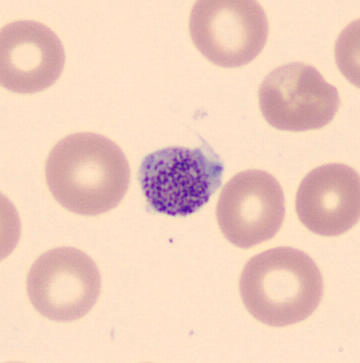

Morphology consistent with a platelet (thrombocyte).

Acquisition: Peripheral blood smear.